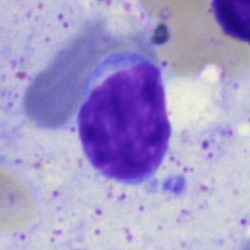Specimen: bone marrow aspirate smear.
Classification: lymphocyte.